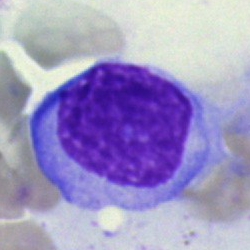
A blast cell.